Bone marrow aspirate smear:
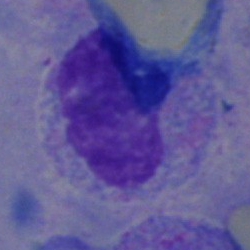
An artifact.